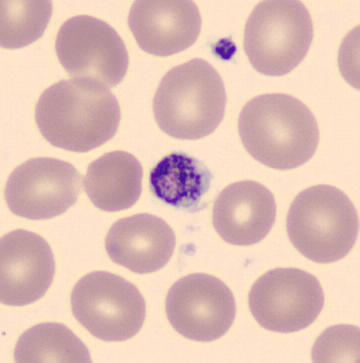Specimen: peripheral blood film.
Morphological class: thrombocyte. Preparation: 360 by 363 pixels.